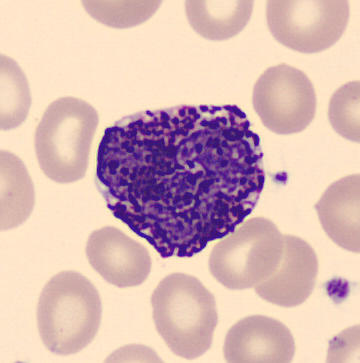Peripheral blood film.
Q: What is the morphological classification of this cell?
A: It is a basophil.